Bone marrow smear — 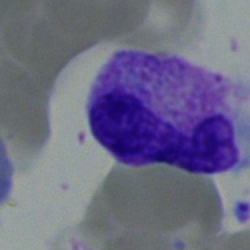
Morphology → band-form neutrophil.